250 by 250 pixels. Bone marrow aspirate smear. MGG-stained — 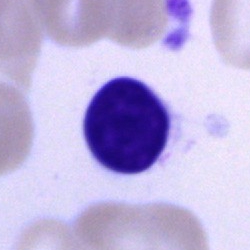Q: What cell is this?
A: Lymphocyte.